Bone marrow aspirate smear.
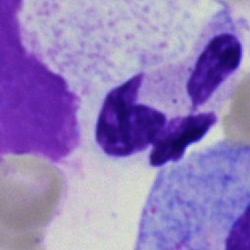

{"cell_type": "segmented neutrophil", "lineage": "myeloid"}